Bone marrow smear:
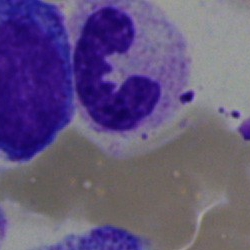Impression — band-form neutrophil.